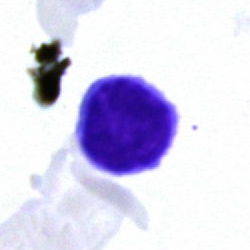Q: What type of cell is this?
A: This is a lymphocyte.